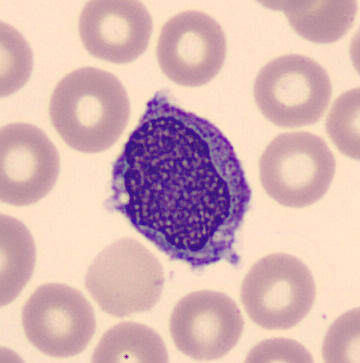Peripheral blood film · single-cell crop. A monocyte.